Image size 250×250. Bone marrow smear: 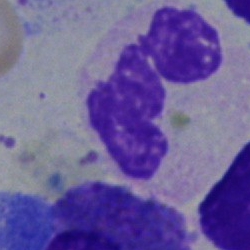The cell shown is a neutrophil (segmented).